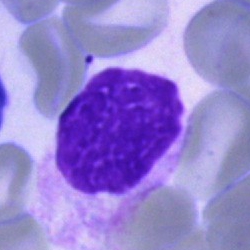
Q: What is shown here?
A: This is an artefact.